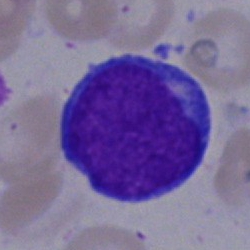 This is a blast.